Peripheral blood smear. 100× objective, oil immersion.
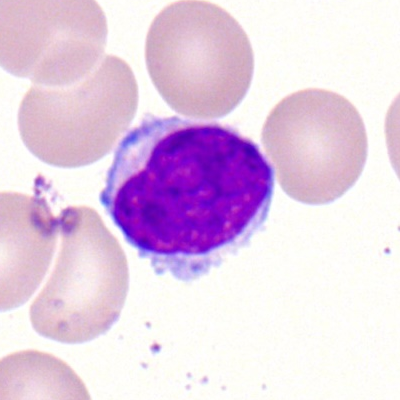Q: Identify the cell.
A: Typical lymphocyte.